Bone marrow aspirate smear.
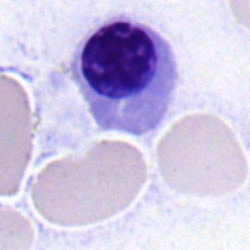

Erythroblast.